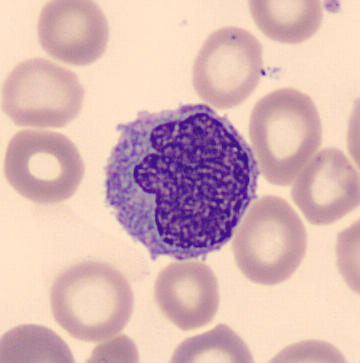 Q: What is shown here?
A: A monocyte.

Image: Automated cell imaging (CellaVision DM96); peripheral blood smear.